MGG-stained; bone marrow aspirate smear; 250×250 px:
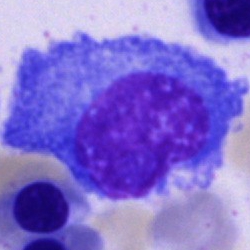
The cell is plasma cell.